Bone marrow smear:
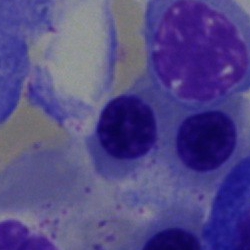
Morphological class: nucleated red blood cell.